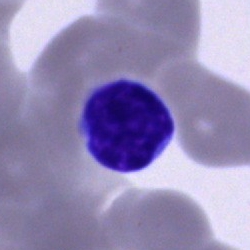The classification is lymphocyte.